Single-cell crop · bone marrow smear · 250×250 px: 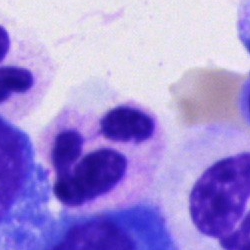Morphology → polymorphonuclear neutrophil.